Bone marrow smear
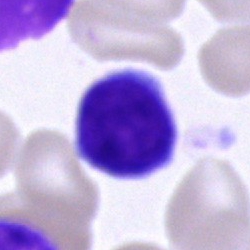

Cell type: lymphocyte.